Bone marrow smear
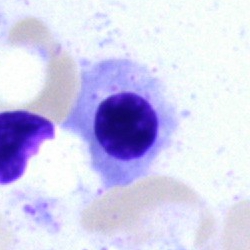 A nucleated red cell.